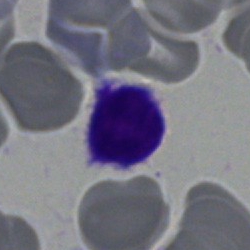
Q: What is shown here?
A: A lymphocyte.